Brightfield microscopy, 40× oil immersion. Bone marrow aspirate smear: 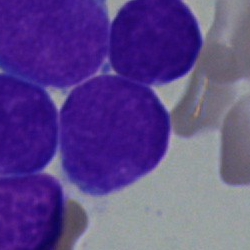
Specimen: bone marrow smear.
Cell type: blast.